250×250; bone marrow smear — 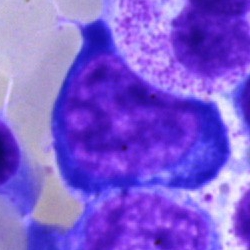Impression → normoblast.